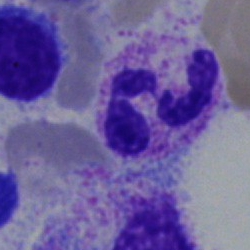 Cell type = segmented neutrophil.